Bone marrow smear
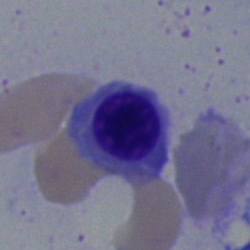
Showing a nucleated red cell.